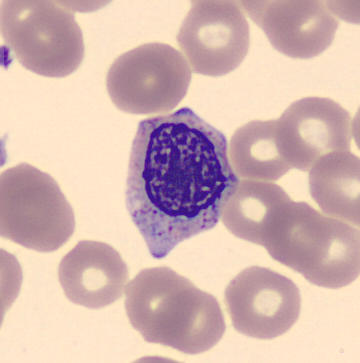
Classification: metamyelocyte.